250 by 250 pixels. Bone marrow aspirate smear. Cropped around one cell: 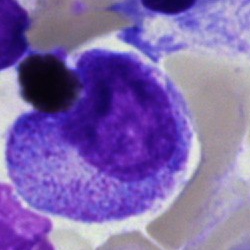 Showing a promyelocyte.